Bone marrow smear.
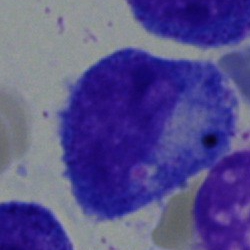

Progranulocyte.